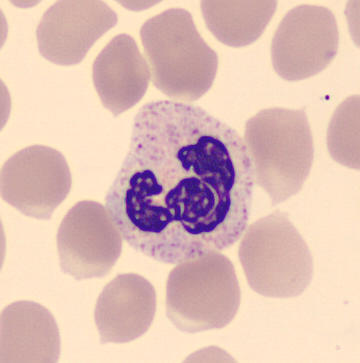

Acquisition: 360 by 363 pixels · peripheral blood film.
Q: Which cell type is shown here?
A: It is a neutrophil (segmented).